Bone marrow smear:
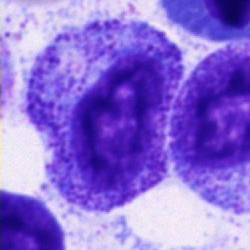Progranulocyte.